Bone marrow aspirate smear — 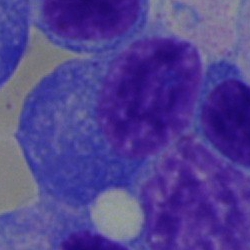
A plasma cell.